Bone marrow aspirate smear. 40× objective, oil immersion: 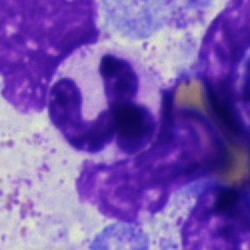Cell type = segmented neutrophil.